Bone marrow aspirate smear — 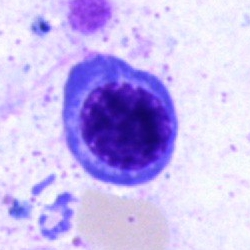

Q: Identify the cell.
A: It is an erythroblast.